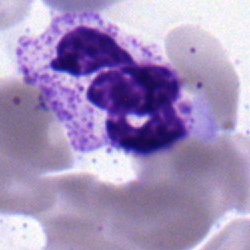 Single-cell crop from a bone marrow smear: segmented neutrophil.